Bone marrow aspirate smear
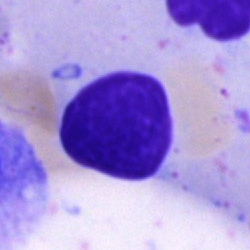 The cell shown is an artifact.